Bone marrow smear; 40× oil immersion — 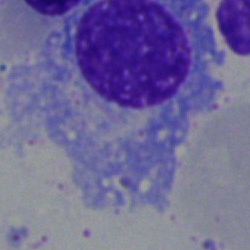 Q: Identify the cell.
A: It is a plasmacyte.